Bone marrow aspirate smear; field centered on one cell: 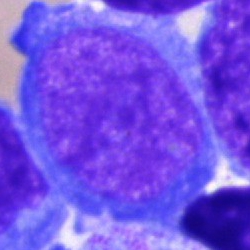
Impression → blast.